Pappenheim-stained · brightfield, 40× oil-immersion objective · bone marrow smear — 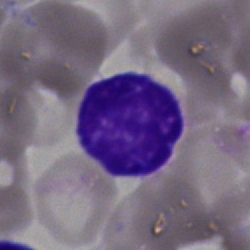
Cell at the center identified as a lymphocyte.